Peripheral blood film. 400×400 px. 100× objective, oil immersion: 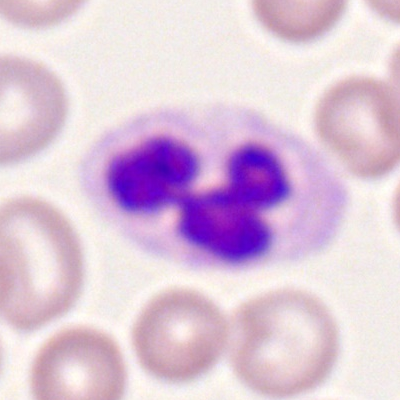 Polymorphonuclear neutrophil.